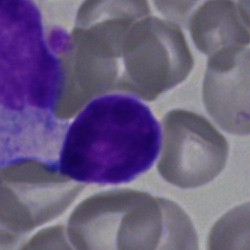 Morphological class — lymphocyte.